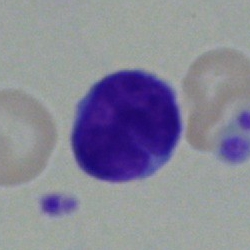 Bone marrow aspirate smear, cell at the center — lymphocyte.